Bone marrow aspirate smear — 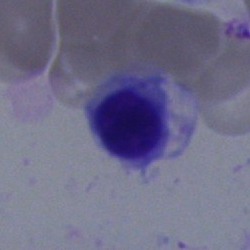
{"cell_type": "normoblast"}